Bone marrow aspirate smear — 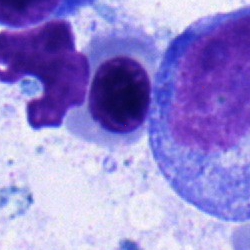
Normoblast.